Bone marrow aspirate smear
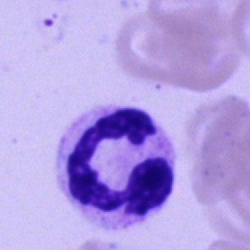

The classification is polymorphonuclear neutrophil.